Bone marrow smear. 40× oil immersion — 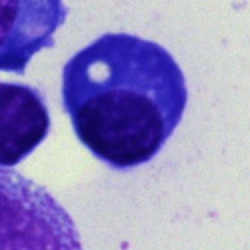

Showing a plasmacyte.